Peripheral blood film:
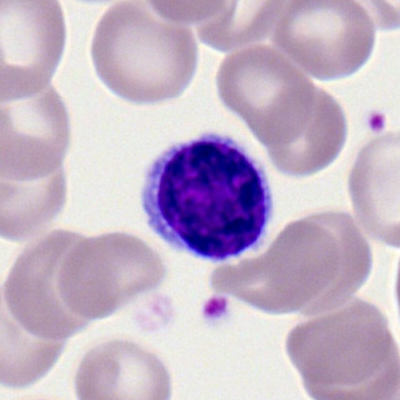
Cell — lymphocyte.